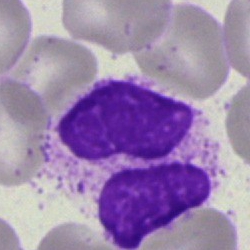 Specimen: bone marrow aspirate smear.
Classification: artefact.